Cell of interest centered in the field. Bone marrow aspirate smear. May-Grünwald-Giemsa/Pappenheim stain — 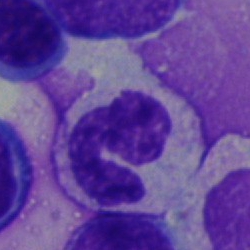
The cell shown is a polymorphonuclear neutrophil.